Bone marrow aspirate smear
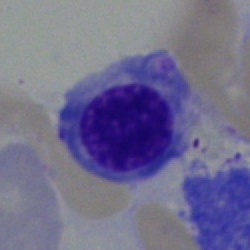

Cell = nucleated red cell.